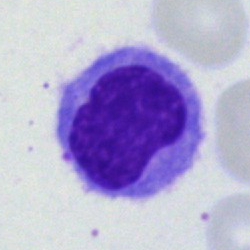
The cell shown is a monocyte.